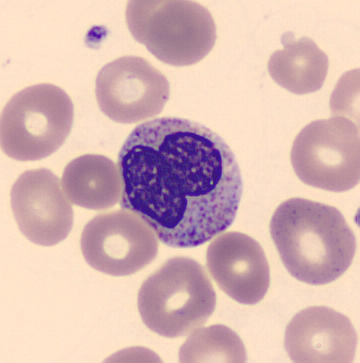

Image: Peripheral blood smear · MGG stain.

{"cell_type": "metamyelocyte", "lineage": "myeloid"}